Bone marrow aspirate smear · image size 250×250
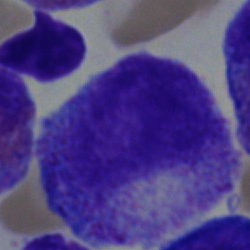
Cell type: myelocyte.